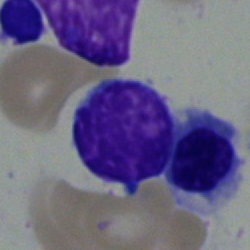 Impression → lymphocyte.